Bone marrow smear. May-Grünwald-Giemsa/Pappenheim stain. Cropped around one cell:
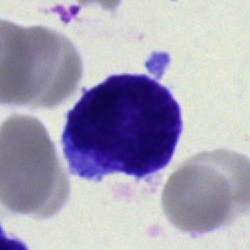

Morphological class = blast.